250×250; bone marrow aspirate smear — 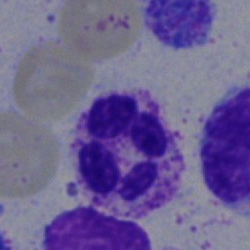
Cell = neutrophil (segmented).